Bone marrow aspirate smear — 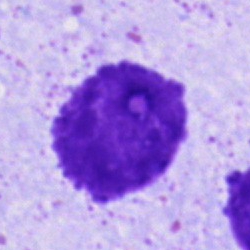Impression — artifact.